Bone marrow smear · May-Grünwald-Giemsa stain — 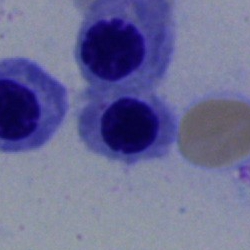 Q: What is the morphological classification of this cell?
A: It is a nucleated red cell.